Bone marrow aspirate smear.
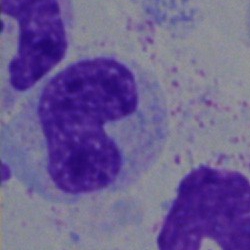 Q: What is shown here?
A: This is a band neutrophil.